40× objective, oil immersion · single-cell crop · bone marrow aspirate smear
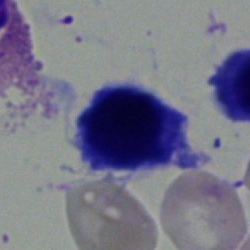Nucleated red blood cell.